Bone marrow aspirate smear; May-Grünwald-Giemsa stain — 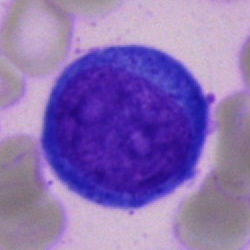
{"cell_type": "blast cell"}